400 by 400 pixels · single-cell crop · peripheral blood smear:
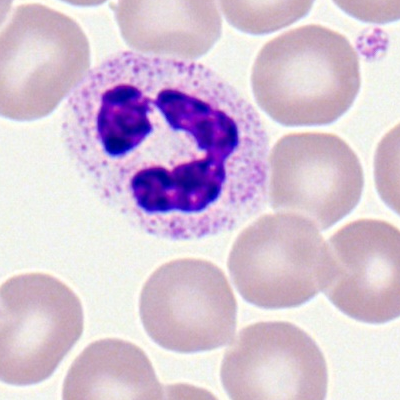

Specimen: peripheral blood film.
Morphological class: polymorphonuclear neutrophil.
Lineage: myeloid.